Bone marrow smear
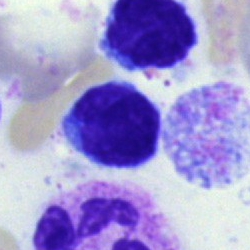 Q: What is the morphological classification of this cell?
A: A lymphocyte.